Bone marrow smear: 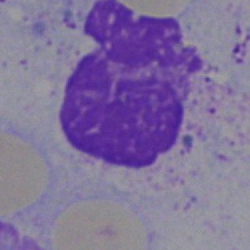 Classification: artefact.